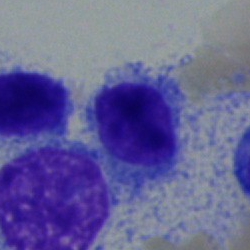Q: What cell is this?
A: A lymphocyte.